Bone marrow aspirate smear.
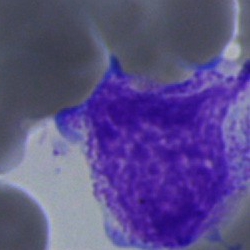A myelocyte.